Bone marrow smear. Cell of interest centered in the field — 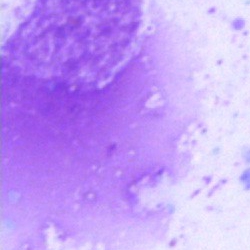The cell is artifact.